Bone marrow smear: 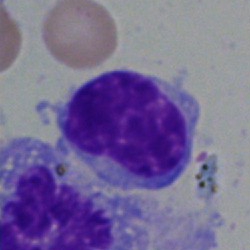

Lymphocyte.